Bone marrow smear.
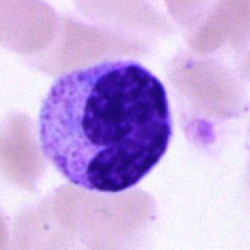The morphological class is band neutrophil.